Bone marrow smear.
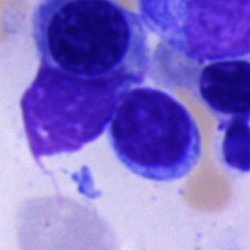

This is a lymphocyte.